Cell of interest centered in the field; bone marrow aspirate smear
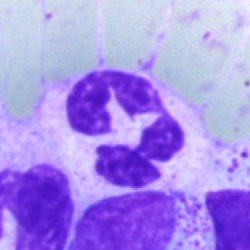 Q: What is shown here?
A: This is a neutrophil (segmented).